Bone marrow smear · single-cell crop · May-Grünwald-Giemsa/Pappenheim stain.
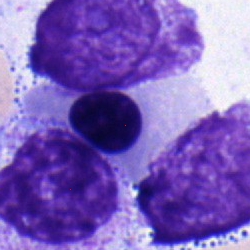 Q: What is shown here?
A: Nucleated red blood cell.